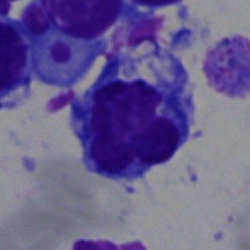
Q: What cell is this?
A: Lymphocyte.